Peripheral blood film
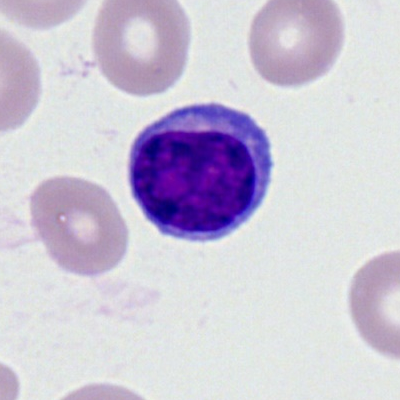 Cell type — lymphocyte.